Cell of interest centered in the field. Bone marrow smear — 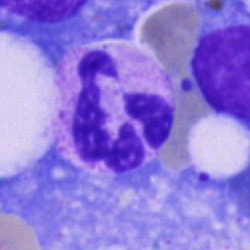The cell type is polymorphonuclear neutrophil.